Bone marrow smear; cropped around one cell: 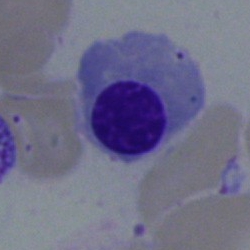

Showing a normoblast.